Brightfield microscopy, 40× oil immersion. Bone marrow smear. Image size 250×250
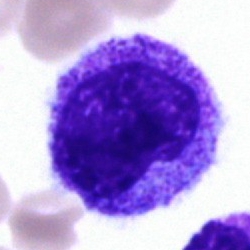

Q: What type of cell is this?
A: A metamyelocyte.